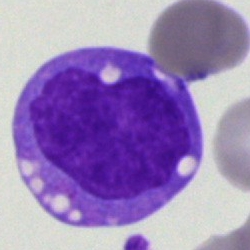Showing a blast.